Brightfield microscopy, 40× oil immersion; bone marrow aspirate smear
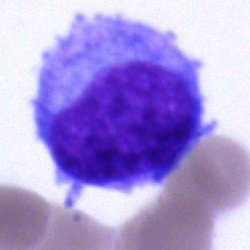A blast.